Bone marrow smear.
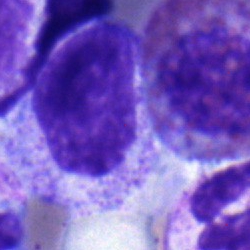Specimen: bone marrow smear.
Cell: myelocyte.
Lineage: myeloid.